May-Grünwald-Giemsa stain · bone marrow aspirate smear.
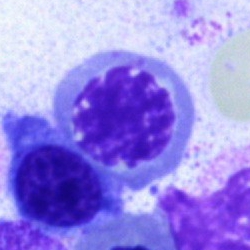Morphology consistent with an erythroblast.